Bone marrow smear
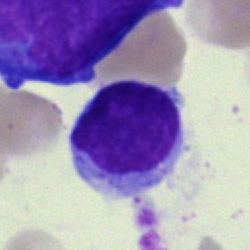
Q: What is shown here?
A: It is a lymphocyte.